Bone marrow smear:
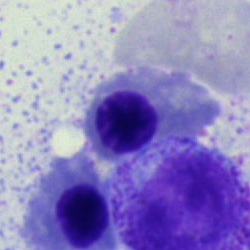 A nucleated red cell.